Brightfield microscopy, 40× oil immersion; bone marrow smear: 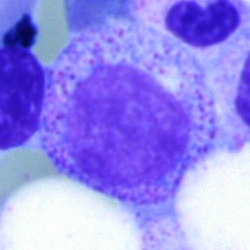

This is a myelocyte.